Single-cell crop · bone marrow aspirate smear:
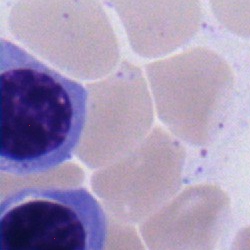This is a nucleated red blood cell.